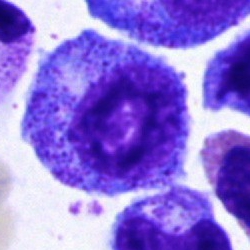Specimen: bone marrow smear.
Morphological class: progranulocyte.